Bone marrow smear:
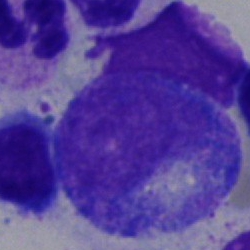
Cell — progranulocyte.